Bone marrow smear; 250×250 px
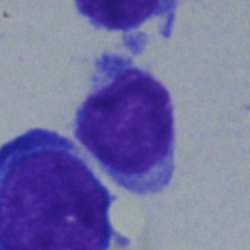
Specimen: bone marrow smear.
Morphological class: lymphocyte.
Lineage: lymphoid.